Peripheral blood smear.
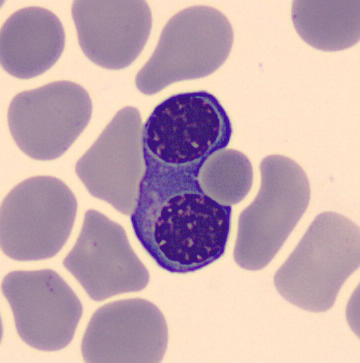 Impression → nucleated red cell.